Peripheral blood film · 400×400 px.
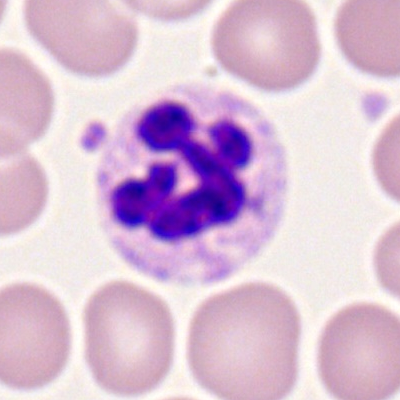Q: What is shown here?
A: This is a neutrophil (segmented).